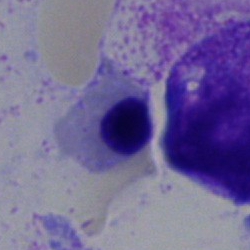
Morphological class: erythroblast.